Bone marrow aspirate smear
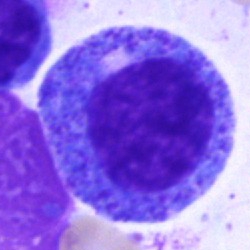

Cell at the center identified as a progranulocyte.